Bone marrow smear. Brightfield microscopy, 40× oil immersion: 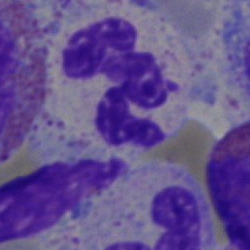The cell is polymorphonuclear neutrophil.